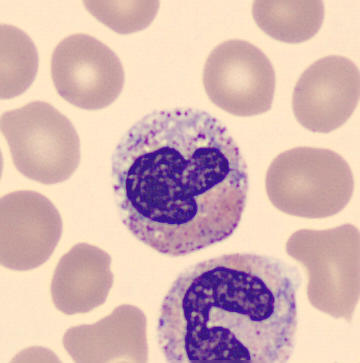

Q: Identify the cell.
A: This is a stab cell.
Peripheral blood film.